250 by 250 pixels; bone marrow aspirate smear: 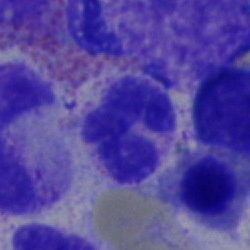A neutrophil (segmented).